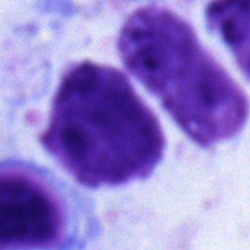
Cell type: lymphocyte.